Brightfield, 40× oil-immersion objective · MGG-stained · bone marrow smear:
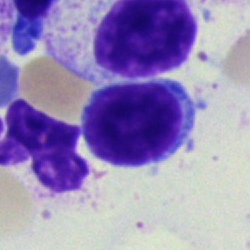

A lymphocyte.